Single-cell crop · bone marrow aspirate smear · image size 250×250
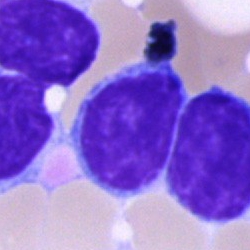Lymphocyte.